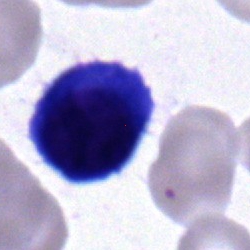

Q: Identify the cell.
A: It is a nucleated red cell.